Bone marrow aspirate smear · 40× oil immersion — 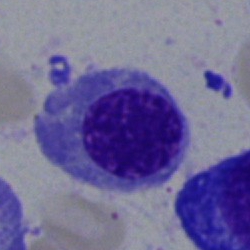
Classification = nucleated red blood cell.